Bone marrow aspirate smear: 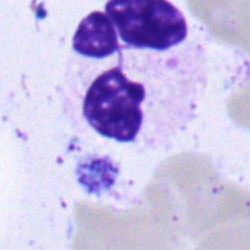

Specimen: bone marrow smear.
Morphological class: segmented neutrophil.
Lineage: myeloid.